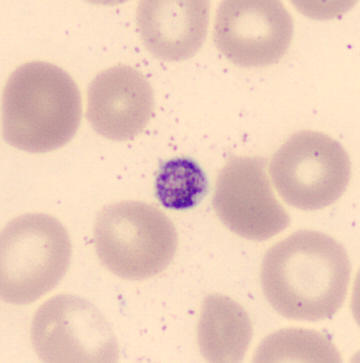
Q: What is this?
A: A thrombocyte.

Peripheral blood smear.